Bone marrow aspirate smear; 40× objective, oil immersion — 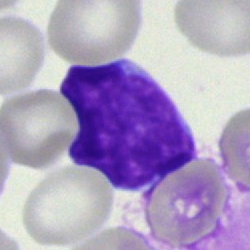
Morphology consistent with a blast.